Bone marrow smear.
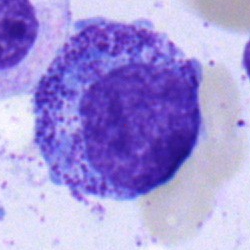 Morphology consistent with a promyelocyte.